Peripheral blood smear: 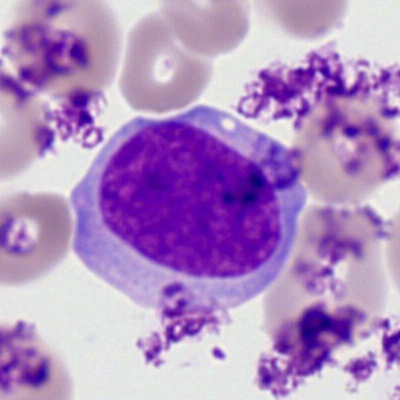The cell shown is a myeloid blast.